Cell of interest centered in the field. Bone marrow smear: 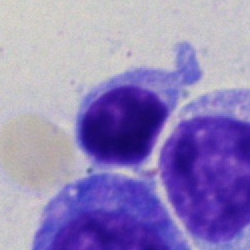 Q: What is shown here?
A: A lymphocyte.